Field centered on one cell · bone marrow aspirate smear: 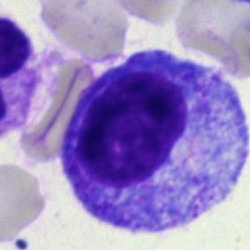Q: What is the morphological classification of this cell?
A: It is a progranulocyte.